Bone marrow aspirate smear · 40× oil immersion · May-Grünwald-Giemsa stain:
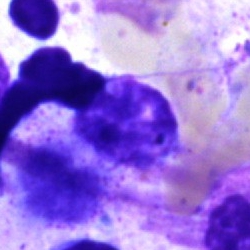

Cell = artefact.